Bone marrow smear; cropped around one cell:
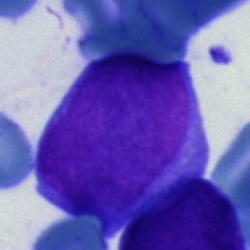Cell — blast.